Cell of interest centered in the field. Bone marrow smear
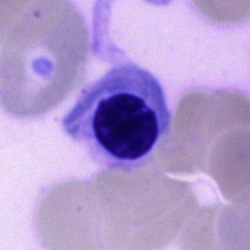Morphology → nucleated red cell.